Bone marrow aspirate smear:
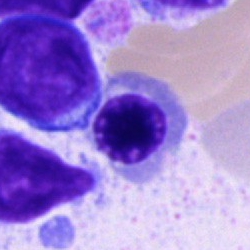Specimen: bone marrow aspirate smear.
Morphological class: normoblast.
Lineage: erythroid.